40× oil immersion. Cell of interest centered in the field. Bone marrow aspirate smear.
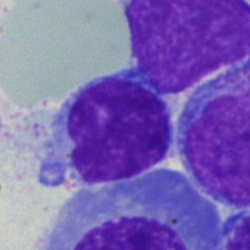

The cell shown is a lymphocyte.